Brightfield, 40× oil-immersion objective. Bone marrow aspirate smear — 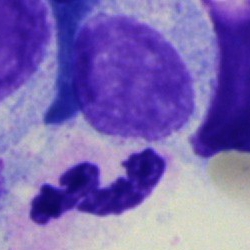
Q: Which cell type is shown here?
A: A segmented neutrophil.